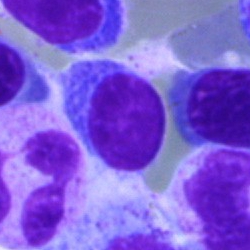The cell shown is a lymphocyte.